Bone marrow aspirate smear · 40× objective, oil immersion — 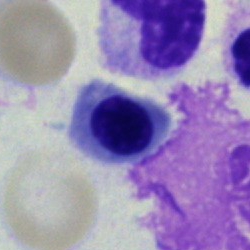 Showing a nucleated red blood cell.